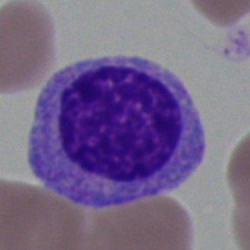Q: Identify the cell.
A: It is a myelocyte.